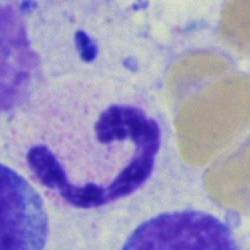 {"cell_type": "segmented neutrophil", "lineage": "myeloid"}